Romanowsky-type stain. Peripheral blood film. 400×400 px: 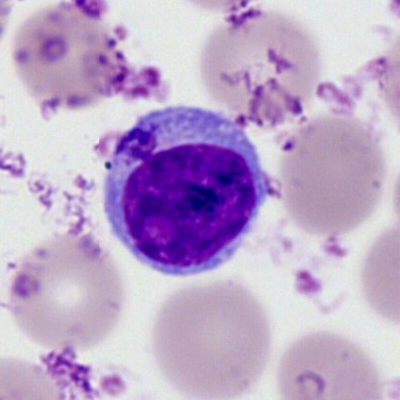 Q: What is shown here?
A: A lymphocyte.